Bone marrow aspirate smear:
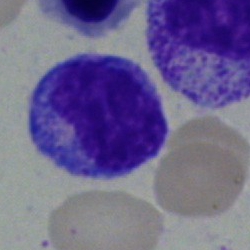

Morphology consistent with a monocyte.